250×250 px. Bone marrow aspirate smear:
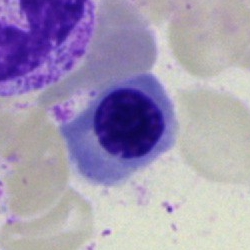 Specimen: bone marrow aspirate smear.
Cell: nucleated red cell.